Bone marrow aspirate smear: 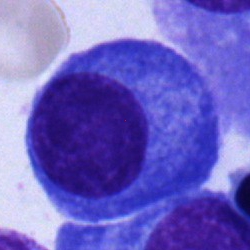 Plasmacyte.